Bone marrow aspirate smear
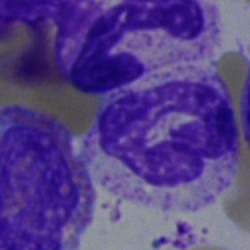Q: What cell is this?
A: A neutrophil (segmented).